Bone marrow aspirate smear.
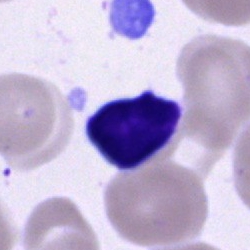Q: What cell is this?
A: Lymphocyte.